Single-cell crop · bone marrow smear · 40× objective, oil immersion — 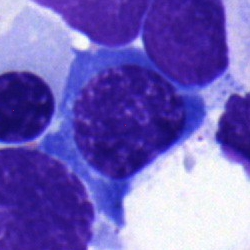
Morphology consistent with a nucleated red cell.